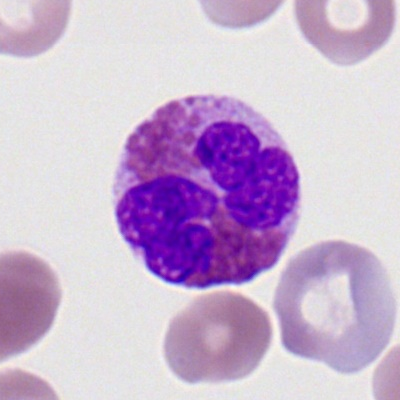
Cell type: eosinophilic granulocyte.